Cropped around one cell. Bone marrow aspirate smear. 250×250 px.
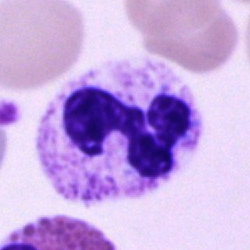
Classification: polymorphonuclear neutrophil.